Brightfield microscopy, 40× oil immersion · bone marrow aspirate smear · Pappenheim-stained — 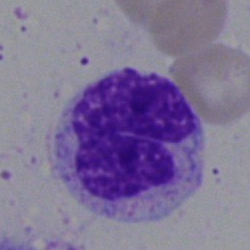

Q: Identify the cell.
A: A neutrophil (segmented).